Peripheral blood smear:
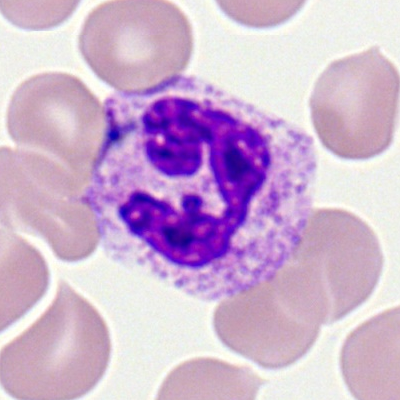 Specimen: peripheral blood smear.
Classification: polymorphonuclear neutrophil.